Bone marrow smear. May-Grünwald-Giemsa stain:
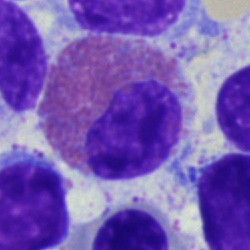 This is an eosinophilic granulocyte.